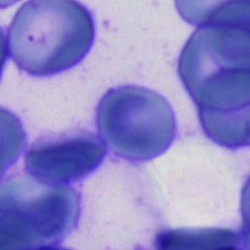Morphology → other cell type.